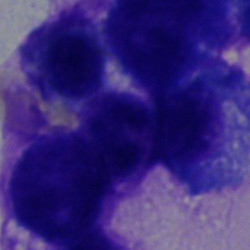
Classification — artefact.